Bone marrow aspirate smear: 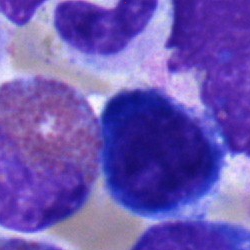Q: Which cell type is shown here?
A: It is a band neutrophil.